Bone marrow smear · 40× oil immersion
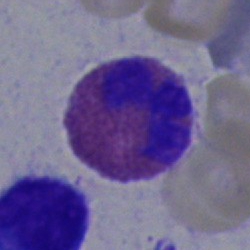

Specimen: bone marrow smear.
Classification: eosinophil.